250 by 250 pixels · bone marrow smear
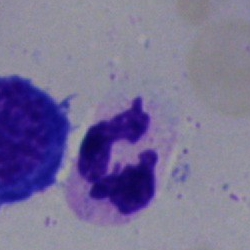
Q: Which cell type is shown here?
A: This is a neutrophil (segmented).